40× objective, oil immersion; bone marrow smear — 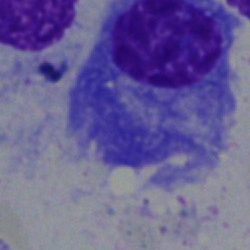Plasma cell.